Bone marrow smear. Pappenheim-stained
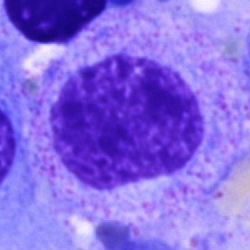 Classification — promyelocyte.